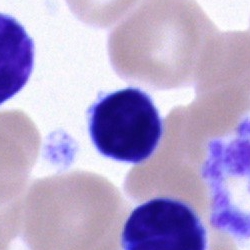Morphological class: lymphocyte.